Bone marrow smear.
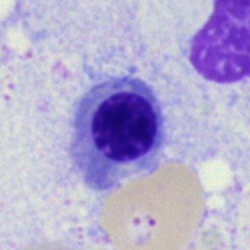Showing a normoblast.